Bone marrow smear
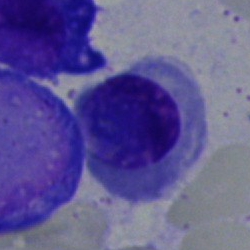
Impression → nucleated red blood cell.